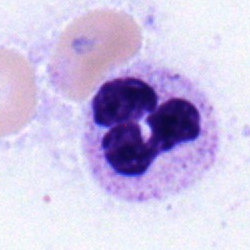
Q: Which cell type is shown here?
A: A polymorphonuclear neutrophil.